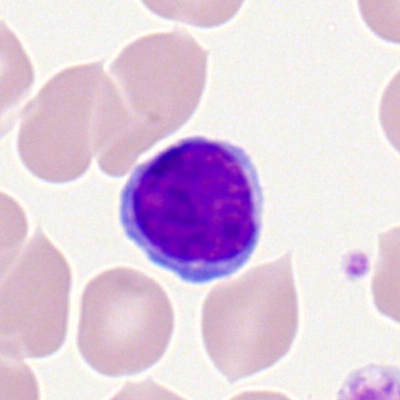
Q: What type of cell is this?
A: A typical lymphocyte.